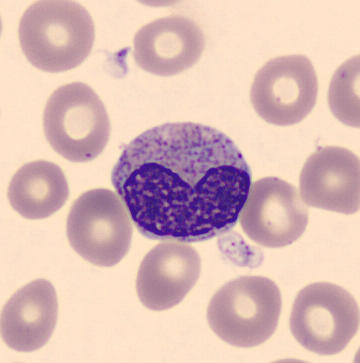 Q: Identify the cell.
A: It is a metamyelocyte. Acquisition: Peripheral blood smear. Single-cell crop.